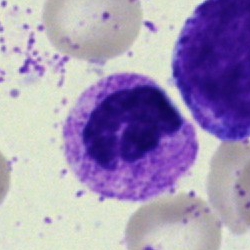

Q: What is shown here?
A: It is a neutrophil (segmented).